100× objective, oil immersion; peripheral blood film.
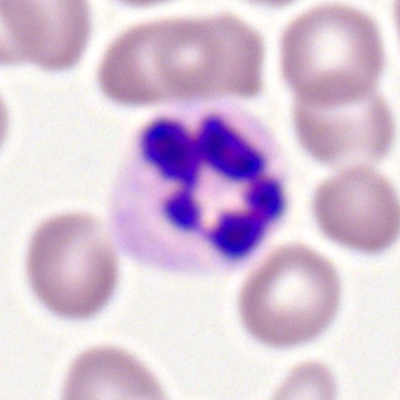Morphology consistent with a segmented neutrophil.